Bone marrow aspirate smear · 250 by 250 pixels · MGG-stained
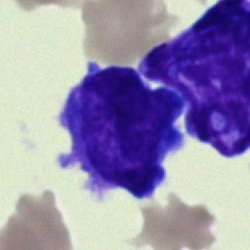 Cell type = blast.